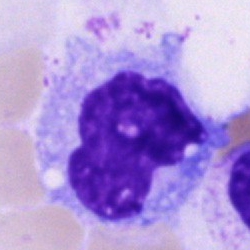

Morphology — monocyte.